May-Grünwald-Giemsa/Pappenheim stain. Bone marrow aspirate smear
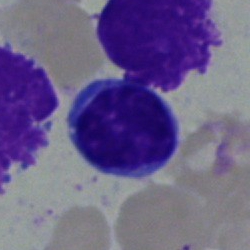Showing a lymphocyte.